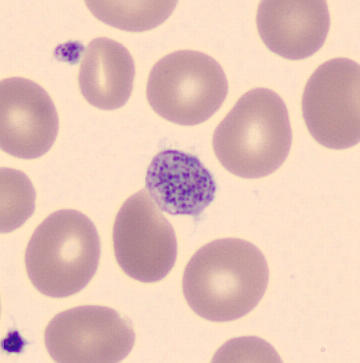Image: Peripheral blood film.

A platelet.